Bone marrow smear. Brightfield, 40× oil-immersion objective: 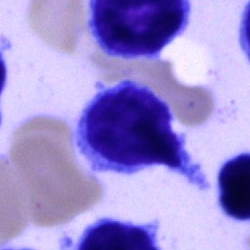

Q: What cell is this?
A: This is a lymphocyte.